Bone marrow smear · brightfield, 40× oil-immersion objective · May-Grünwald-Giemsa/Pappenheim stain: 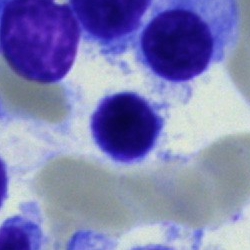The cell shown is a lymphocyte.